Bone marrow aspirate smear: 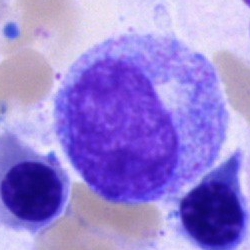Specimen: bone marrow smear.
Classification: progranulocyte.
Lineage: myeloid.